Bone marrow smear; field centered on one cell; brightfield, 40× oil-immersion objective:
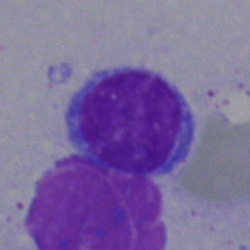Morphological class = lymphocyte.